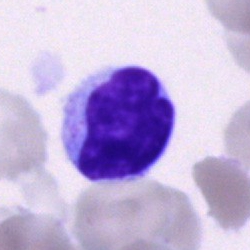Cell type: lymphocyte.